Image size 250×250; bone marrow aspirate smear:
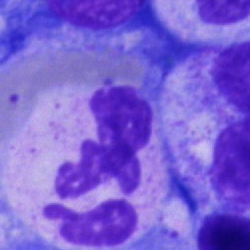
Cell type — segmented neutrophil.